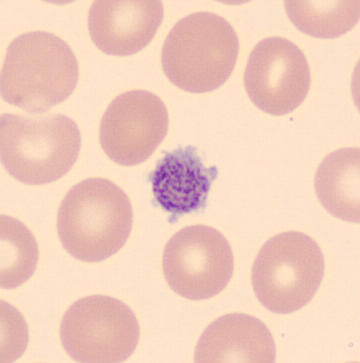

This is a platelet (thrombocyte).

Peripheral blood film.